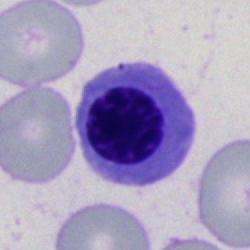 A nucleated red cell on a bone marrow smear.